Bone marrow smear:
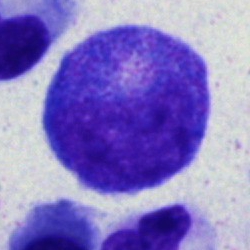

A progranulocyte.